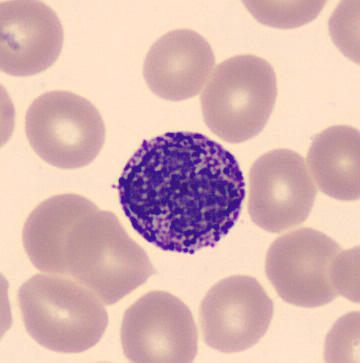

Q: What is shown here?
A: It is a basophilic granulocyte. Image: Peripheral blood smear.